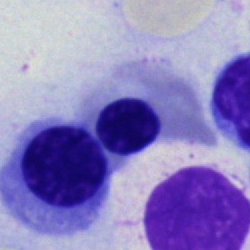 Morphological class = erythroblast.